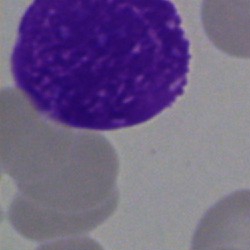

Q: What is shown here?
A: This is an artefact.